Bone marrow smear. 250×250 px.
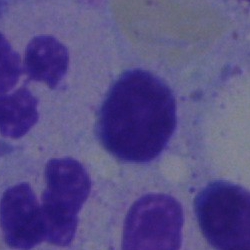

Impression — lymphocyte.